Bone marrow smear
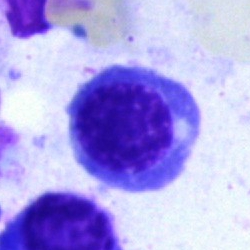

The classification is nucleated red blood cell.